Bone marrow smear.
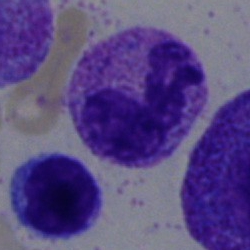 A polymorphonuclear neutrophil.